Pappenheim-stained · bone marrow smear · 40× oil immersion:
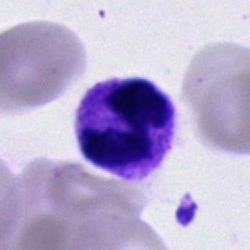
A polymorphonuclear neutrophil.